Bone marrow smear. Cropped around one cell — 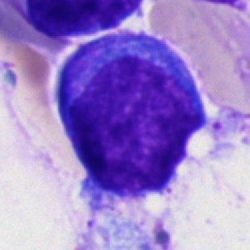
This is a blast.